Peripheral blood film.
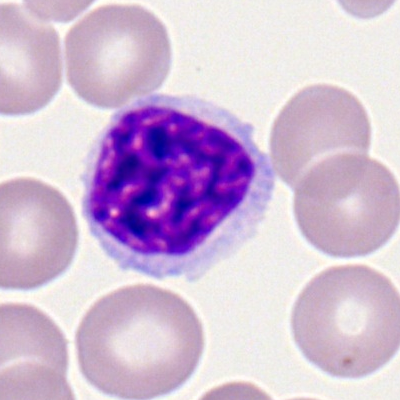

The cell is lymphocyte.